Pappenheim-stained; bone marrow smear:
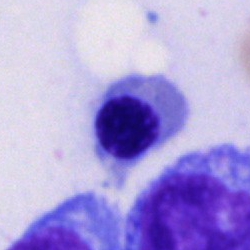

Morphological class: normoblast.